Bone marrow aspirate smear: 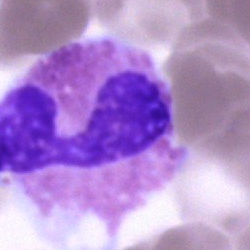 Q: What cell is this?
A: An eosinophil.